Bone marrow aspirate smear: 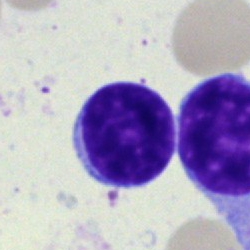 Cell type = lymphocyte.